Image size 250×250. Bone marrow aspirate smear: 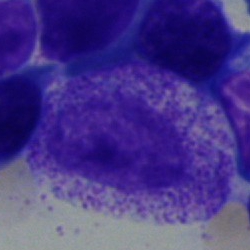

This is a myelocyte.